Brightfield, 40× oil-immersion objective. Bone marrow smear. Single-cell crop
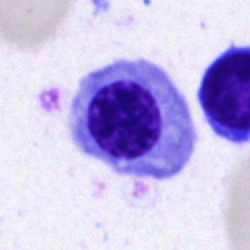 Impression → nucleated red cell.